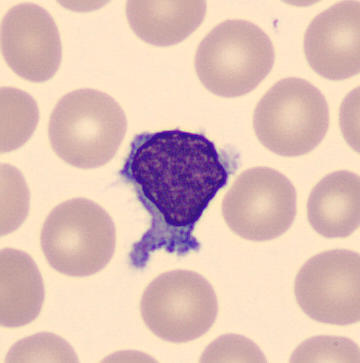
Specimen: peripheral blood smear.
Cell: lymphocyte.
Lineage: lymphoid.